Peripheral blood smear:
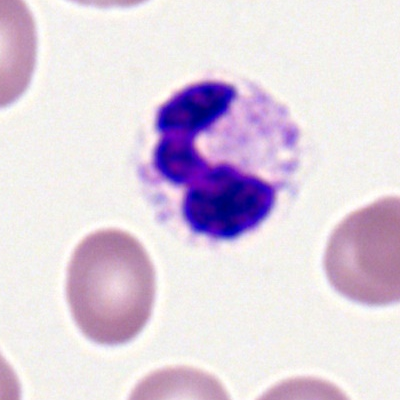 Impression → neutrophil (segmented).